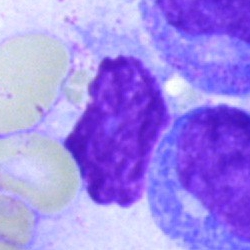

This is an artefact.